Bone marrow smear
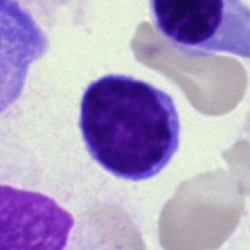 Q: What is shown here?
A: This is a lymphocyte.